Bone marrow aspirate smear · cell of interest centered in the field:
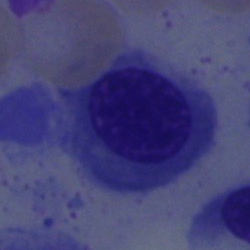Cell at the center identified as a normoblast.